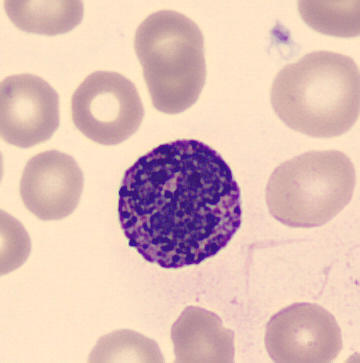
Impression — basophilic granulocyte.
Acquisition: Peripheral blood film.